Bone marrow smear
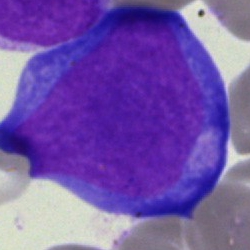 Cell type: proerythroblast.